Bone marrow aspirate smear: 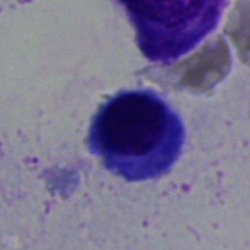 Morphology → nucleated red blood cell.